Bone marrow smear; brightfield, 40× oil-immersion objective; cell of interest centered in the field — 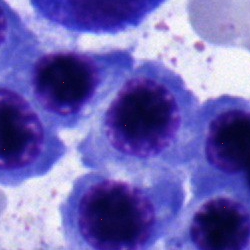

Impression → nucleated red cell.